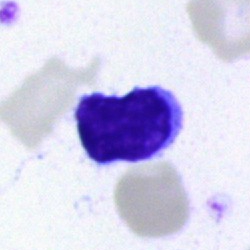
The cell is lymphocyte.